Bone marrow aspirate smear
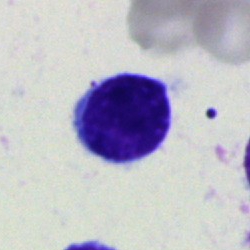 Showing a lymphocyte.